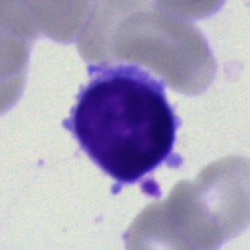 Specimen: bone marrow smear.
Morphological class: lymphocyte.
Lineage: lymphoid.